Bone marrow aspirate smear — 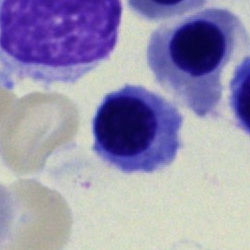 Q: Which cell type is shown here?
A: A normoblast.